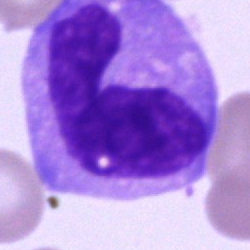

Single-cell crop from a bone marrow smear: monocyte.